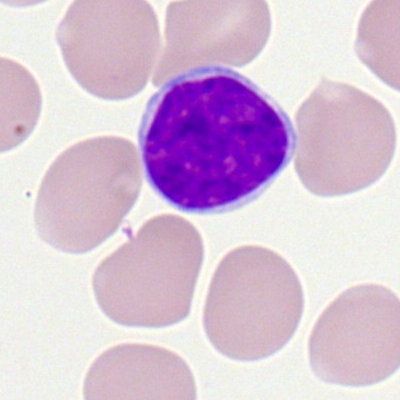

Cell type — typical lymphocyte.